Bone marrow aspirate smear
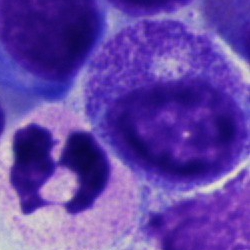

Morphology — myelocyte.